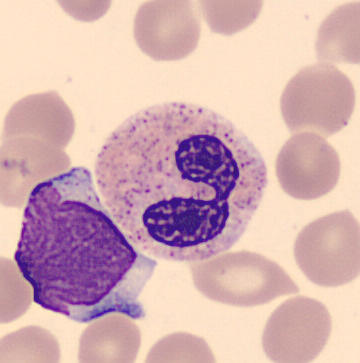
Segmented neutrophil. Acquisition: Peripheral blood film.